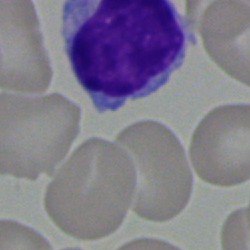
Morphological class: lymphocyte.